Bone marrow smear — 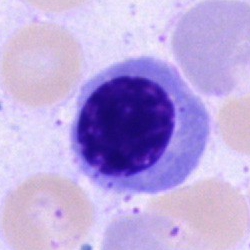 Cell: normoblast.